Bone marrow aspirate smear: 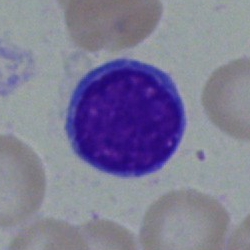Morphology — lymphocyte.